M8 digital microscope (Precipoint), 100× oil immersion · image size 400×400 · peripheral blood smear — 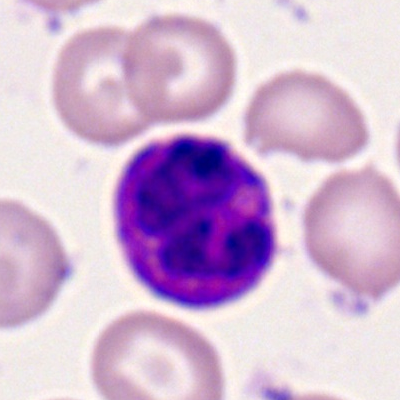
Classification: eosinophil.